Bone marrow aspirate smear:
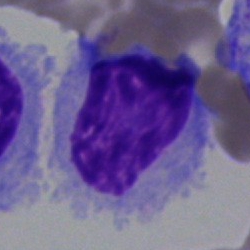

Morphology consistent with a hairy cell.